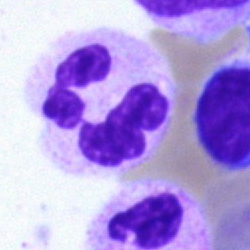
Cell = polymorphonuclear neutrophil.